Image size 250×250; bone marrow aspirate smear — 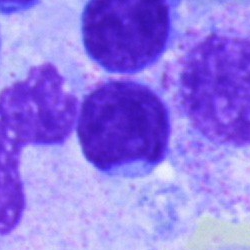 Q: Which cell type is shown here?
A: Lymphocyte.